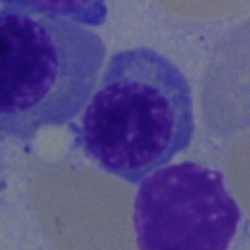A nucleated red cell on a bone marrow smear.